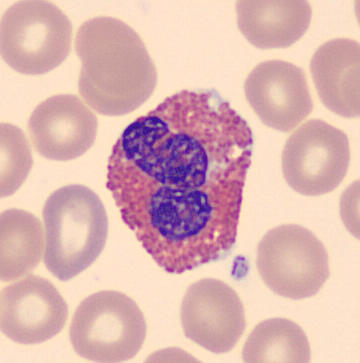Image: Peripheral blood smear. Impression — eosinophilic granulocyte.